Cropped around one cell · bone marrow aspirate smear.
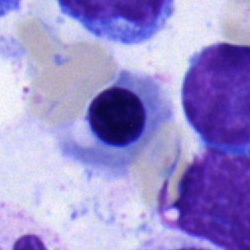
Cell — erythroblast.